Bone marrow aspirate smear — 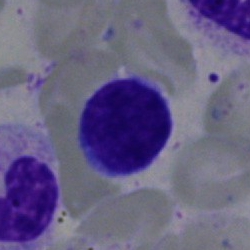 The cell shown is a lymphocyte.